Bone marrow smear. MGG-stained. 250×250 px:
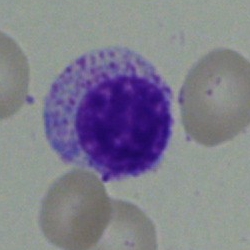 The classification is myelocyte.